Bone marrow aspirate smear; May-Grünwald-Giemsa/Pappenheim stain.
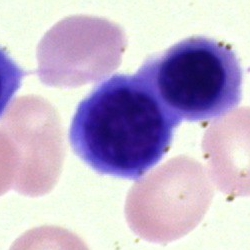

{"cell_type": "erythroblast", "lineage": "erythroid"}